Bone marrow aspirate smear:
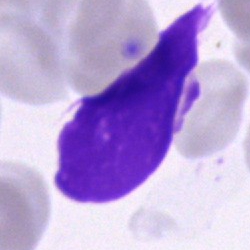

Impression — artifact.